Bone marrow smear — 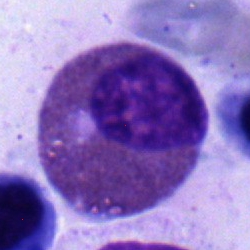An eosinophil.